Bone marrow smear.
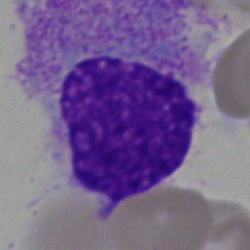
An artifact.